Bone marrow smear; image size 250×250: 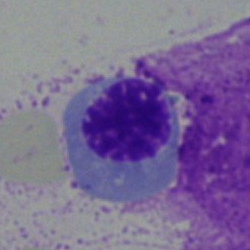

Impression → erythroblast.